Cell of interest centered in the field · May-Grünwald-Giemsa/Pappenheim stain · bone marrow aspirate smear:
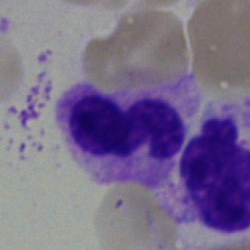 {"cell_type": "neutrophil (band)", "lineage": "myeloid"}